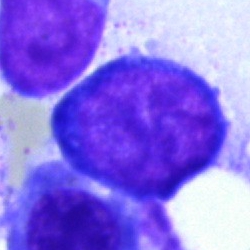Cell type — proerythroblast.